Bone marrow smear · 250 by 250 pixels.
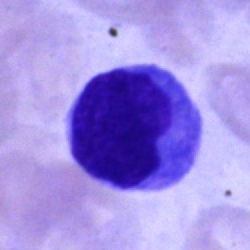Cell type — blast.